Bone marrow aspirate smear: 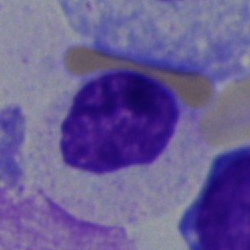Showing a myelocyte.